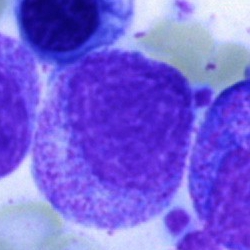

Specimen: bone marrow aspirate smear.
Classification: myelocyte.
Lineage: myeloid.